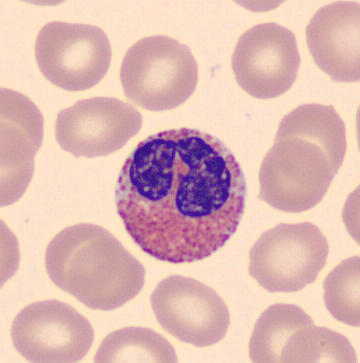 Preparation: 360×363 px. Peripheral blood smear.

The morphological class is eosinophil.